Bone marrow aspirate smear
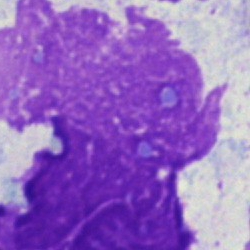
Q: What is shown here?
A: This is an artefact.